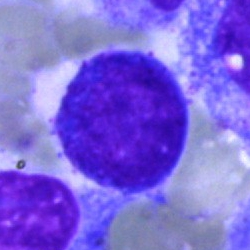
The cell shown is a lymphocyte.